Bone marrow smear
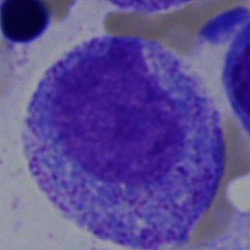Showing a promyelocyte.